May-Grünwald-Giemsa/Pappenheim stain · field centered on one cell · bone marrow aspirate smear:
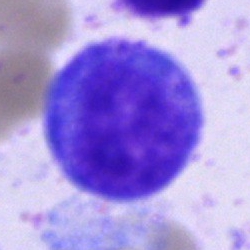 Impression → promyelocyte.